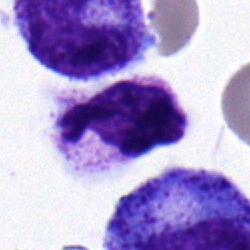 Morphology → polymorphonuclear neutrophil.